Image size 250×250. Bone marrow smear
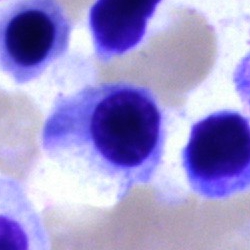

Specimen: bone marrow aspirate smear.
Morphological class: nucleated red cell.
Lineage: erythroid.